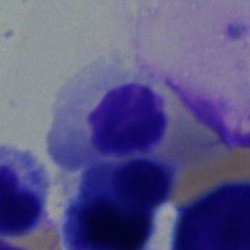Showing an erythroblast.